Bone marrow aspirate smear.
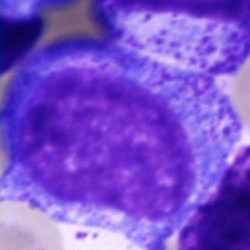

Q: What is shown here?
A: It is a promyelocyte.